Bone marrow smear; 40× objective, oil immersion:
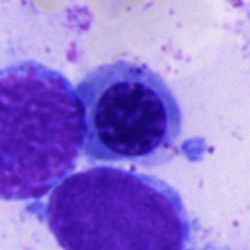Q: Which cell type is shown here?
A: It is an erythroblast.